Cell of interest centered in the field · bone marrow smear — 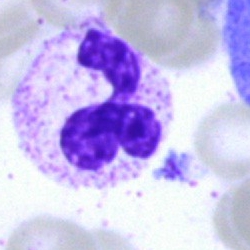 Q: What type of cell is this?
A: This is a neutrophil (segmented).